Bone marrow smear
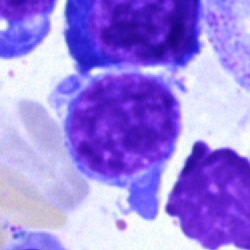
Morphology consistent with a lymphocyte.